Bone marrow aspirate smear · 250×250 — 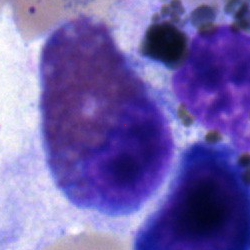

Morphology → eosinophil.